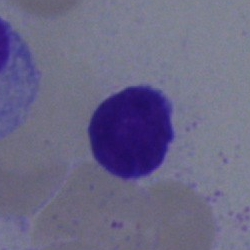Q: What is the morphological classification of this cell?
A: It is a lymphocyte.